Bone marrow aspirate smear.
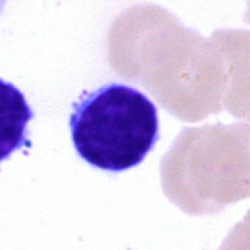

Showing a lymphocyte.